40× objective, oil immersion; bone marrow smear:
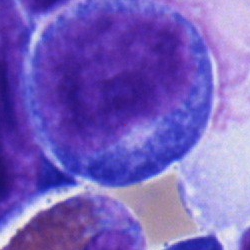Impression — proerythroblast.